Bone marrow aspirate smear · 250×250 px: 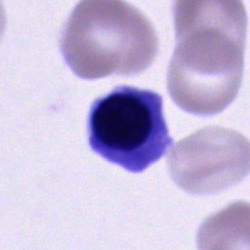 Impression → unidentifiable cell.